Bone marrow aspirate smear · cropped around one cell: 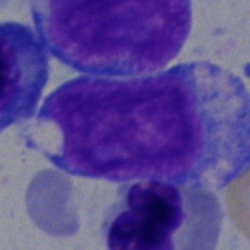 This is a blast.